Bone marrow aspirate smear — 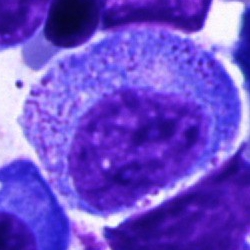
Specimen: bone marrow aspirate smear.
Cell type: progranulocyte.